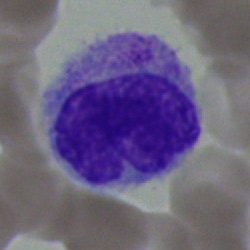 Specimen: bone marrow aspirate smear.
Morphological class: monocyte.